MGG-stained. Bone marrow aspirate smear.
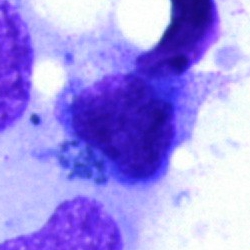 This is an artefact.